Bone marrow aspirate smear:
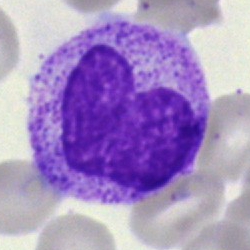 Showing a metamyelocyte.